Bone marrow smear: 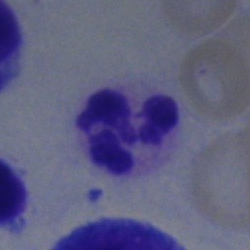
Showing a polymorphonuclear neutrophil.